Peripheral blood film.
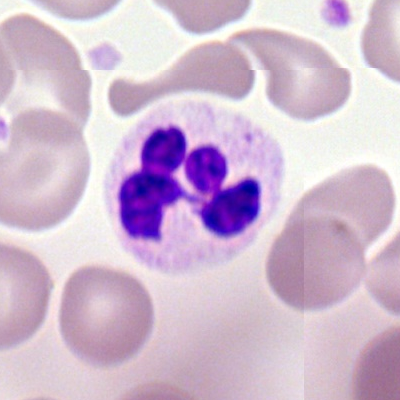
This is a polymorphonuclear neutrophil.